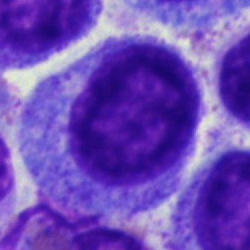 Morphological class — progranulocyte.